Bone marrow aspirate smear:
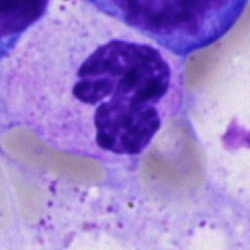 Morphological class — segmented neutrophil.